Bone marrow aspirate smear · field centered on one cell
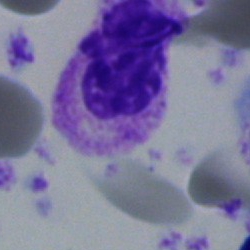 Q: What cell is this?
A: This is a polymorphonuclear neutrophil.